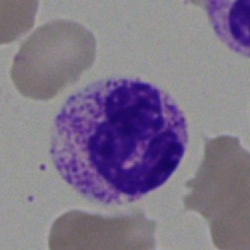

Bone marrow smear showing a polymorphonuclear neutrophil.